Bone marrow aspirate smear
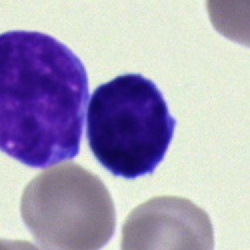Specimen: bone marrow smear.
Morphological class: lymphocyte.